Bone marrow smear · 40× oil immersion.
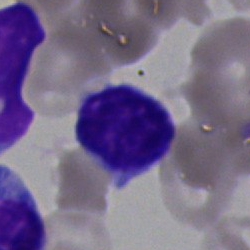 Morphology consistent with a lymphocyte.